MGG-stained. Bone marrow aspirate smear
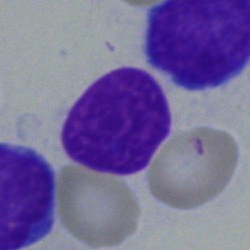 {"cell_type": "lymphocyte", "lineage": "lymphoid"}